Bone marrow smear
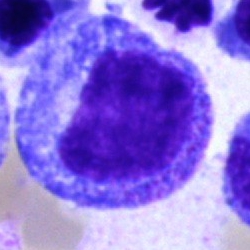Q: What is the morphological classification of this cell?
A: This is a promyelocyte.